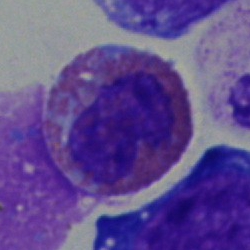

Q: What is shown here?
A: It is an eosinophilic granulocyte.